Bone marrow aspirate smear — 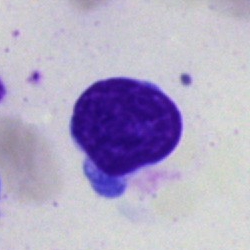
Specimen: bone marrow aspirate smear.
Cell type: lymphocyte.
Lineage: lymphoid.